Bone marrow smear: 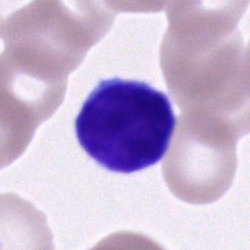Q: Which cell type is shown here?
A: This is a lymphocyte.